Peripheral blood film: 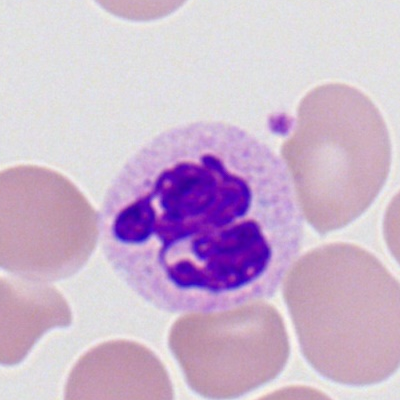

Showing a polymorphonuclear neutrophil.